Bone marrow aspirate smear.
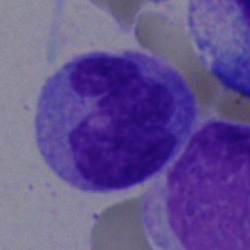
Classification: monocyte.